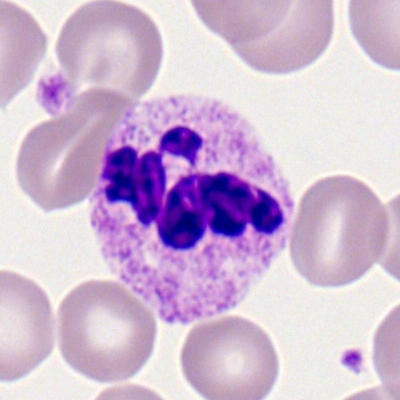Specimen: peripheral blood smear.
Classification: neutrophil (segmented).